Cropped around one cell; bone marrow aspirate smear
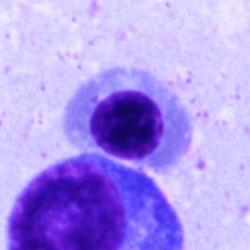
Specimen: bone marrow smear.
Morphological class: normoblast.
Lineage: erythroid.